40× objective, oil immersion · Pappenheim-stained · bone marrow smear
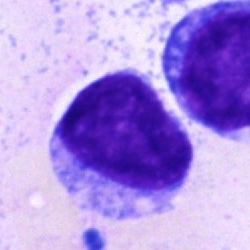Q: What is the morphological classification of this cell?
A: A blast.